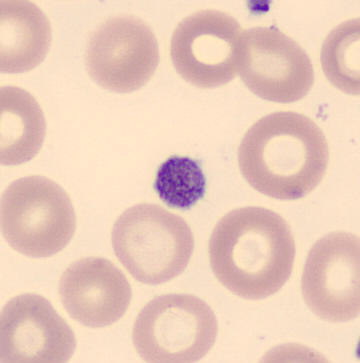
Q: What is this?
A: A thrombocyte.